Bone marrow smear.
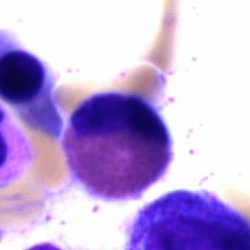

Q: What cell is this?
A: This is an eosinophil.